Bone marrow smear.
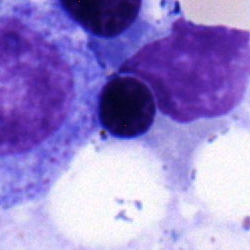
This is a nucleated red blood cell.